Bone marrow aspirate smear:
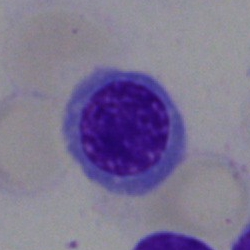
This is a nucleated red blood cell.